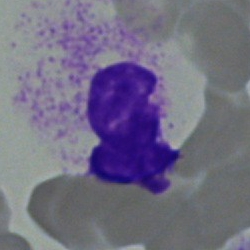

Morphology consistent with a segmented neutrophil.